May-Grünwald-Giemsa/Pappenheim stain; bone marrow smear:
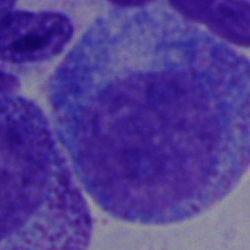 Morphology → promyelocyte.